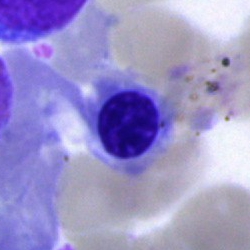
Specimen: bone marrow aspirate smear.
Cell type: nucleated red blood cell.
Lineage: erythroid.